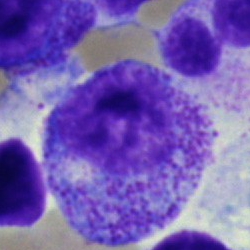Progranulocyte.